Pappenheim-stained. Single-cell crop. Bone marrow aspirate smear: 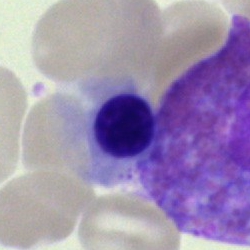
Cell type — normoblast.